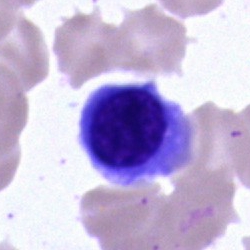Classification = erythroblast.